Bone marrow aspirate smear.
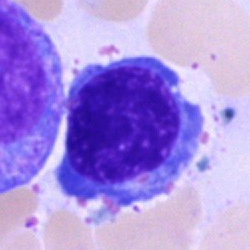

Q: What is the morphological classification of this cell?
A: This is a nucleated red cell.